Cell of interest centered in the field; bone marrow aspirate smear.
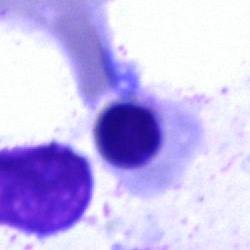 Cell type — nucleated red blood cell.